Bone marrow aspirate smear. May-Grünwald-Giemsa/Pappenheim stain: 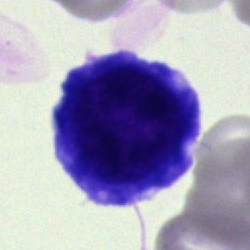Morphological class = nucleated red blood cell.